Bone marrow aspirate smear — 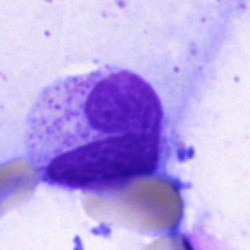

Cell at the center identified as a segmented neutrophil.